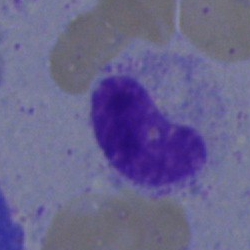The classification is neutrophil (band).